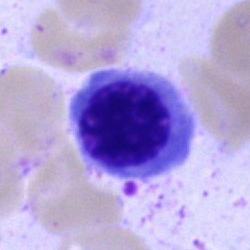

Impression → nucleated red cell.